250×250 px; Pappenheim-stained; bone marrow smear.
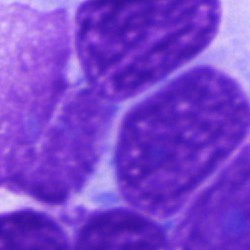

Impression — artifact.